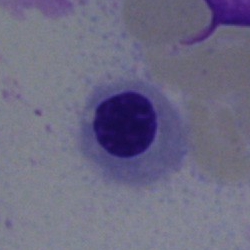

Specimen: bone marrow smear.
Classification: nucleated red blood cell.